40× oil immersion. Bone marrow aspirate smear:
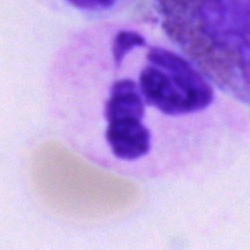Q: What cell is this?
A: This is a segmented neutrophil.